MGG-stained; bone marrow aspirate smear:
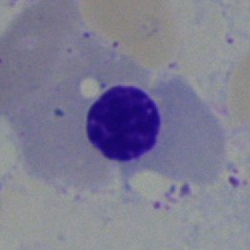Q: What type of cell is this?
A: It is a nucleated red blood cell.